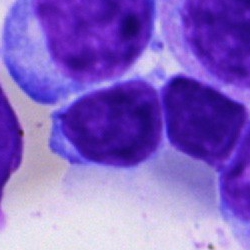
Q: Identify the cell.
A: A lymphocyte.